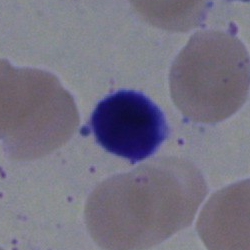

Classification = lymphocyte.